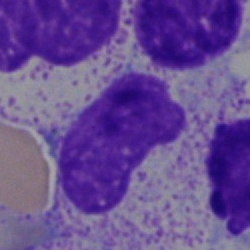 Q: Identify the cell.
A: It is a neutrophil (band).